Bone marrow smear. Brightfield, 40× oil-immersion objective. Cell of interest centered in the field — 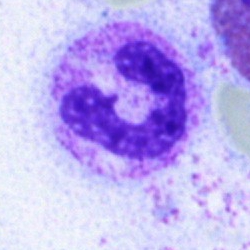Impression — segmented neutrophil.